Image size 400×400. Peripheral blood film. 100× objective, oil immersion — 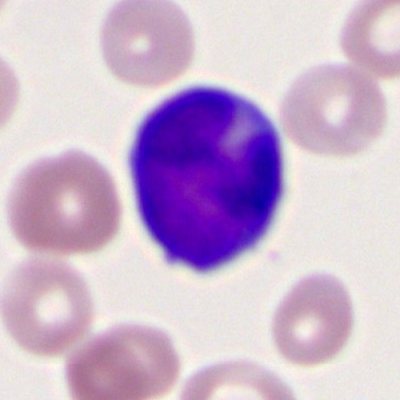

{"cell_type": "myeloid blast", "lineage": "myeloid"}